Bone marrow smear.
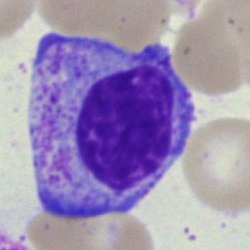Cell type: progranulocyte.